Brightfield, 40× oil-immersion objective; 250×250 px; bone marrow smear.
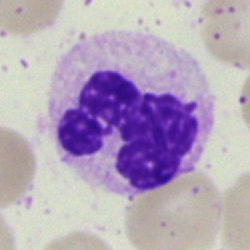Showing a neutrophil (segmented).